Brightfield, 40× oil-immersion objective · bone marrow smear — 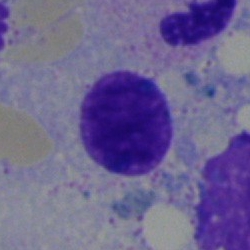Lymphocyte.